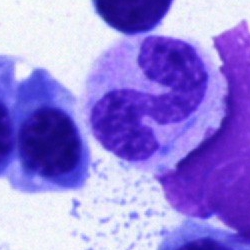A segmented neutrophil on a bone marrow smear.